250 by 250 pixels · bone marrow aspirate smear: 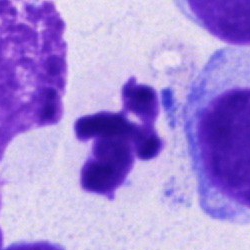

Neutrophil (segmented).